Bone marrow smear — 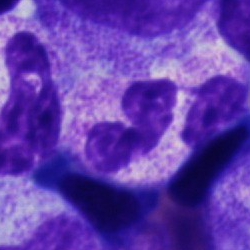

The cell type is neutrophil (segmented).